Bone marrow smear
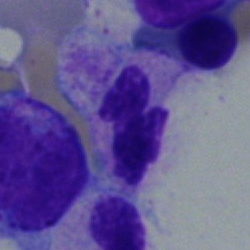

Morphology consistent with a polymorphonuclear neutrophil.